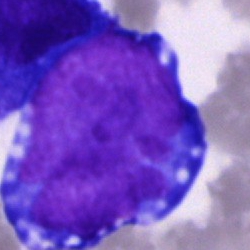
Morphology consistent with a blast.